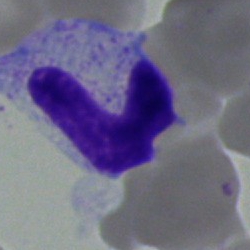

Bone marrow smear showing a stab cell.